May-Grünwald-Giemsa stain · bone marrow smear — 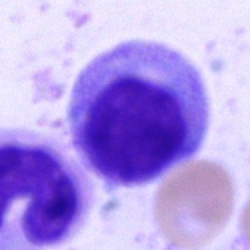

A lymphocyte.